Bone marrow smear — 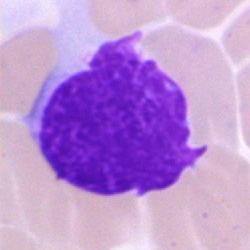 Q: What is shown here?
A: It is an artefact.